Field centered on one cell · bone marrow aspirate smear · 250×250
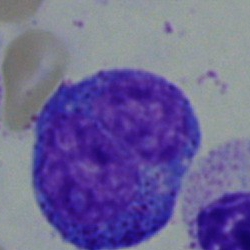 Specimen: bone marrow aspirate smear.
Morphological class: blast.